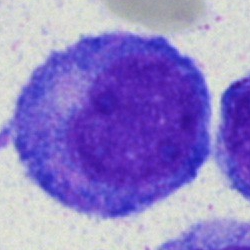 Impression → progranulocyte.